Bone marrow smear:
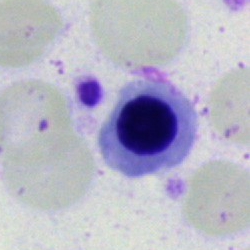

{"cell_type": "normoblast"}